Peripheral blood smear. 100× oil immersion, 14.14 px/µm
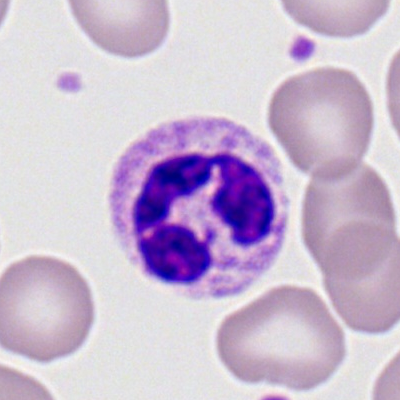 Cell at the center identified as a neutrophil (segmented).